May-Grünwald-Giemsa stain. Bone marrow aspirate smear — 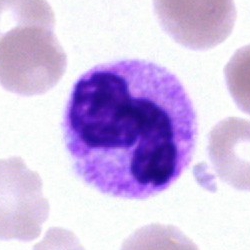 The cell shown is a segmented neutrophil.